Bone marrow aspirate smear; field centered on one cell — 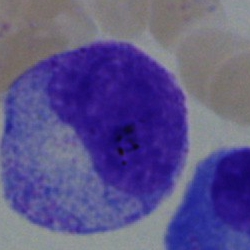Q: Identify the cell.
A: A progranulocyte.